Bone marrow aspirate smear.
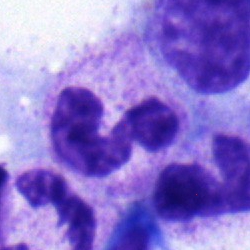 Morphology — neutrophil (band).